Bone marrow aspirate smear.
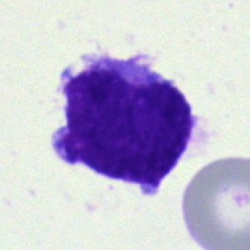
Cell — blast.